Bone marrow aspirate smear · image size 250×250: 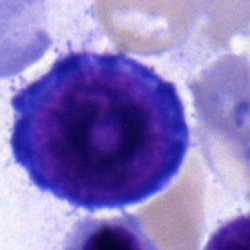 Morphological class — proerythroblast.